Peripheral blood film
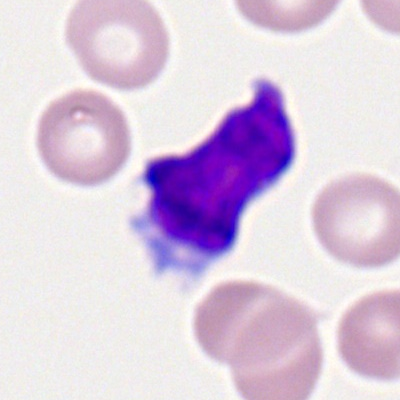 Typical lymphocyte.